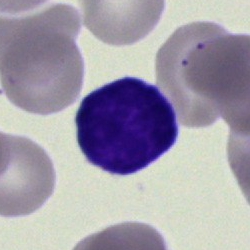Q: What is shown here?
A: A lymphocyte.